Bone marrow smear
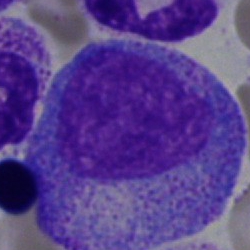Showing a promyelocyte.